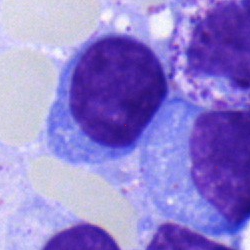Single-cell crop from a bone marrow smear: lymphocyte.